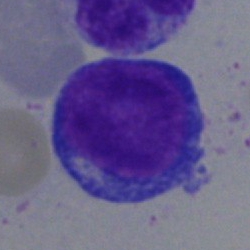
Showing a pronormoblast.